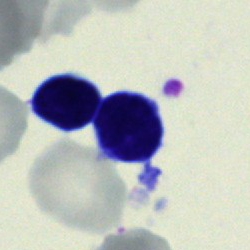

{"cell_type": "lymphocyte", "lineage": "lymphoid"}